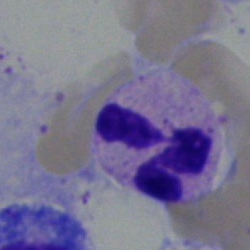 Neutrophil (segmented).